Bone marrow aspirate smear; cropped around one cell; 40× oil immersion: 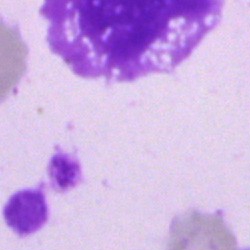Morphology consistent with an artefact.